Bone marrow smear · image size 250×250
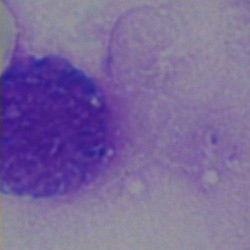 Artifact.